Bone marrow aspirate smear: 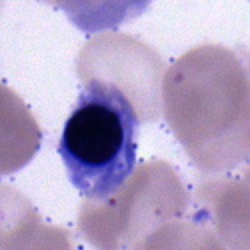

Showing a normoblast.